Bone marrow smear.
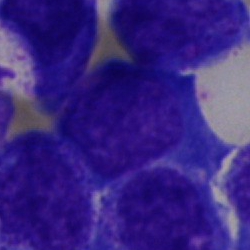
Q: What is the morphological classification of this cell?
A: It is a blast cell.